Bone marrow smear
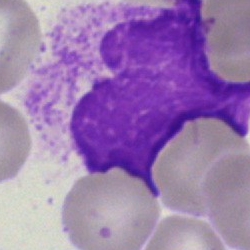

Impression — artifact.